Bone marrow aspirate smear.
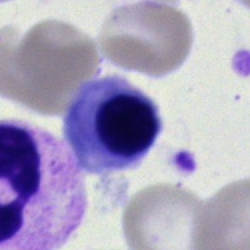
Normoblast.